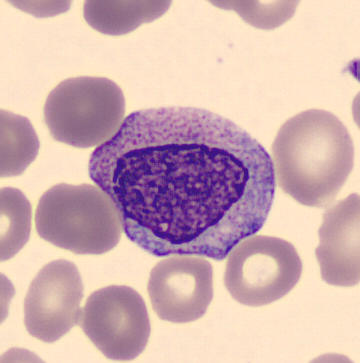
Peripheral blood film. Q: What cell is this?
A: A myelocyte.